Bone marrow smear
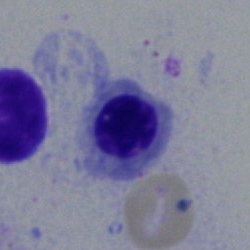A nucleated red cell.